Bone marrow aspirate smear. 40× objective, oil immersion
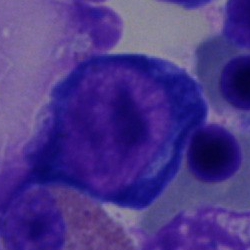
Proerythroblast.